Bone marrow aspirate smear; 40× objective, oil immersion; single-cell crop:
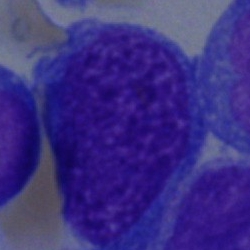 Specimen: bone marrow aspirate smear.
Morphological class: blast.